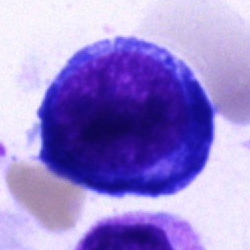 Cell: proerythroblast.